MGG-stained. Bone marrow smear. 40× objective, oil immersion
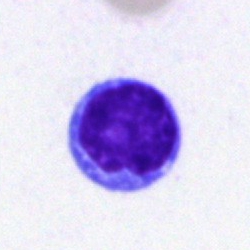 The cell type is lymphocyte.